May-Grünwald-Giemsa stain. Field centered on one cell. Bone marrow aspirate smear — 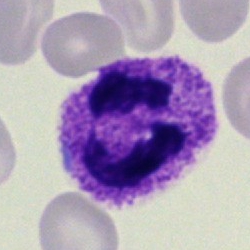

A polymorphonuclear neutrophil.